Bone marrow smear. Cropped around one cell. 250×250:
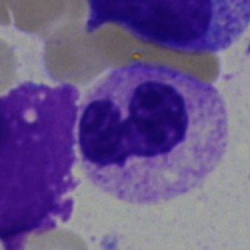

Showing a band-form neutrophil.